Brightfield, 40× oil-immersion objective; bone marrow aspirate smear.
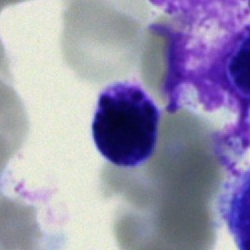Cell at the center identified as a lymphocyte.